Bone marrow smear
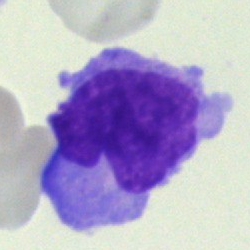
Cell at the center identified as a monocyte.